Bone marrow smear. 250×250
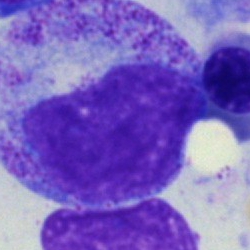

Q: What type of cell is this?
A: Metamyelocyte.